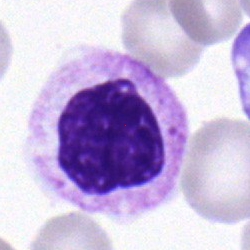
Showing a myelocyte.